250 by 250 pixels; bone marrow smear; brightfield microscopy, 40× oil immersion:
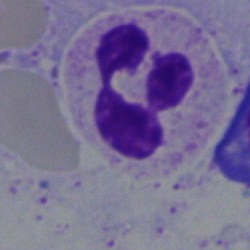Impression → segmented neutrophil.